Bone marrow aspirate smear. Brightfield, 40× oil-immersion objective
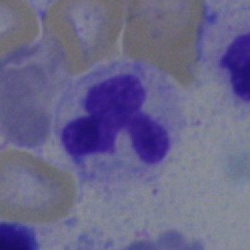The classification is segmented neutrophil.